Bone marrow aspirate smear:
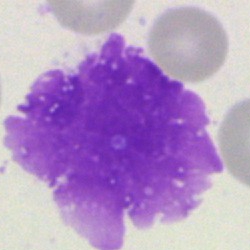The cell shown is an artefact.